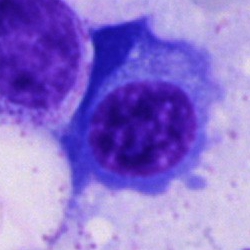Plasma cell.